Bone marrow aspirate smear — 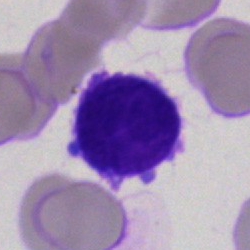

{"cell_type": "lymphocyte", "lineage": "lymphoid"}